Bone marrow aspirate smear. 250 by 250 pixels
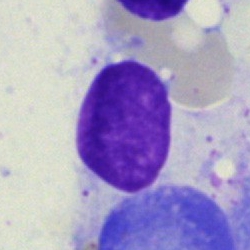{"cell_type": "artifact"}